Bone marrow smear: 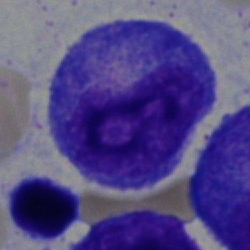

The cell type is promyelocyte.